Bone marrow aspirate smear; MGG-stained; brightfield, 40× oil-immersion objective: 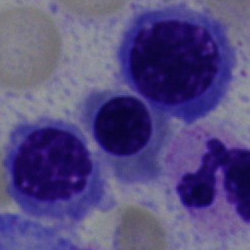 Morphology consistent with a normoblast.